Bone marrow aspirate smear.
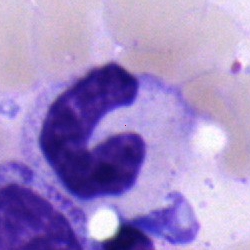
Morphology → neutrophil (band).